Peripheral blood film; Romanowsky stain.
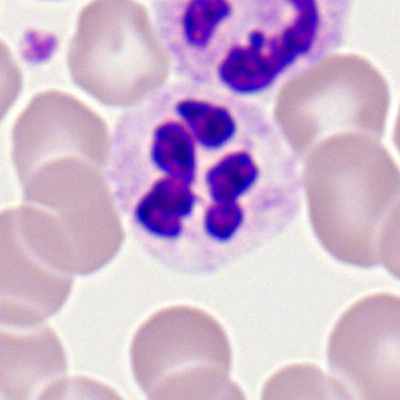

Specimen: peripheral blood smear.
Cell type: polymorphonuclear neutrophil.
Lineage: myeloid.